Bone marrow aspirate smear:
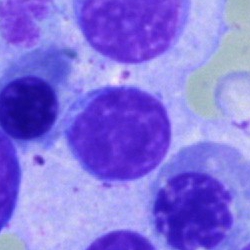The cell is lymphocyte.